Field centered on one cell · 400 by 400 pixels · peripheral blood smear — 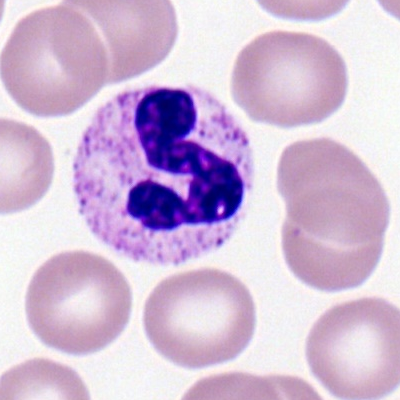

Specimen: peripheral blood film.
Cell type: segmented neutrophil.
Lineage: myeloid.